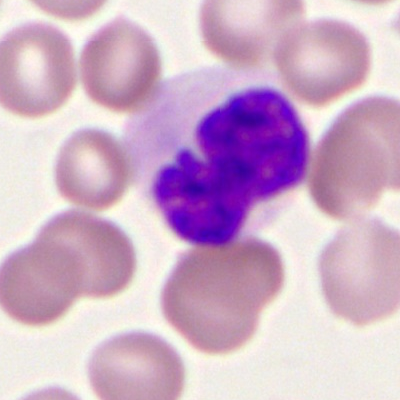
Q: What type of cell is this?
A: Polymorphonuclear neutrophil.